Bone marrow aspirate smear
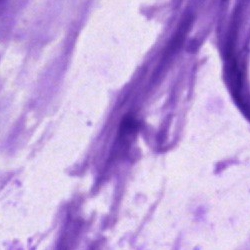 Cell: artifact.